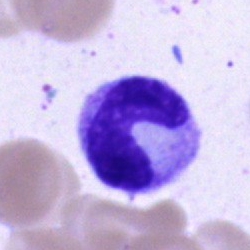
Cell type: stab cell.